Bone marrow smear · May-Grünwald-Giemsa stain
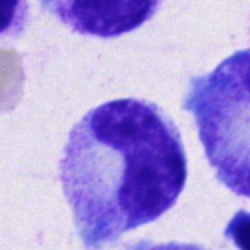 Specimen: bone marrow aspirate smear.
Cell type: metamyelocyte.
Lineage: myeloid.